Bone marrow aspirate smear · brightfield, 40× oil-immersion objective: 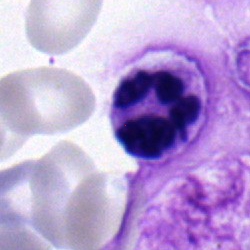

Cell at the center identified as a neutrophil (segmented).